Peripheral blood film.
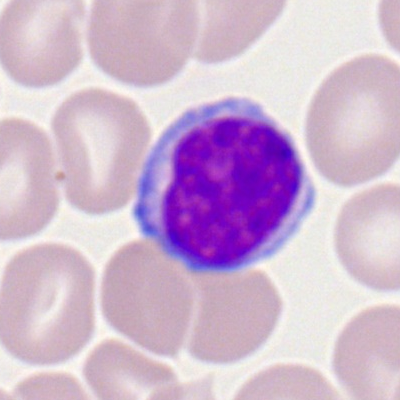Cell at the center identified as a lymphocyte.